Image size 250×250; May-Grünwald-Giemsa stain; bone marrow aspirate smear:
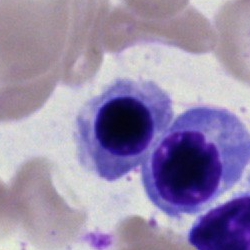

A nucleated red blood cell.